Bone marrow aspirate smear · 250×250 px · cropped around one cell — 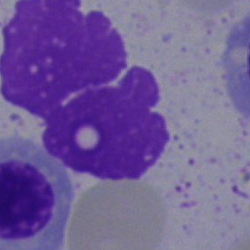 This is an artefact.